Bone marrow aspirate smear; single-cell crop.
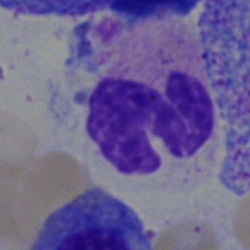 Cell at the center identified as a polymorphonuclear neutrophil.